Bone marrow smear · image size 250×250 · MGG-stained:
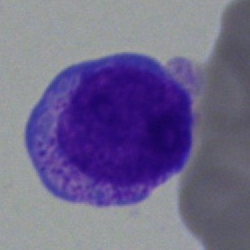Specimen: bone marrow aspirate smear.
Classification: promyelocyte.